Brightfield, 40× oil-immersion objective. Bone marrow smear
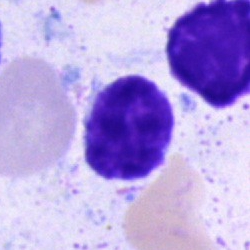Q: Which cell type is shown here?
A: A lymphocyte.